Bone marrow smear:
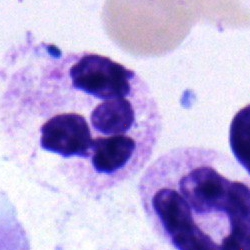

Morphological class: polymorphonuclear neutrophil.